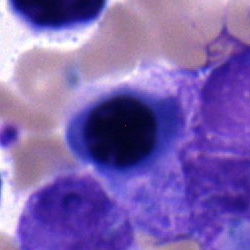Cell type — normoblast.